Peripheral blood film: 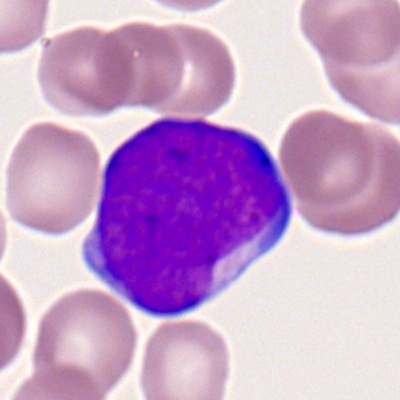

Cell = myeloblast.